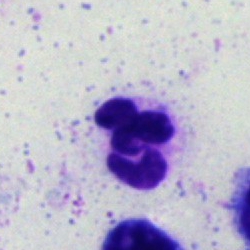 Bone marrow smear showing a polymorphonuclear neutrophil.